Peripheral blood film: 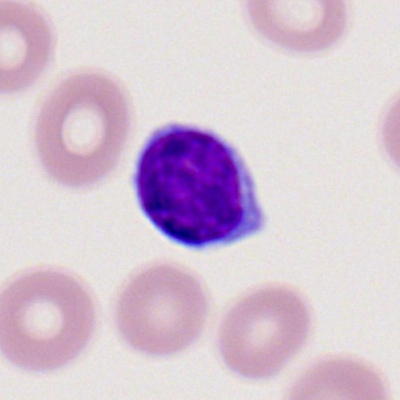The morphological class is lymphocyte.